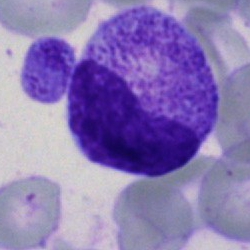 Impression — metamyelocyte.